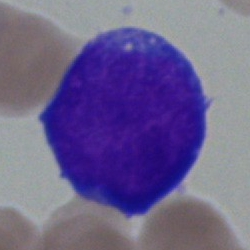
Impression — blast cell.